Bone marrow aspirate smear:
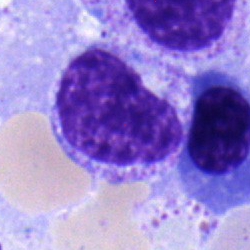Specimen: bone marrow aspirate smear.
Cell: myelocyte.
Lineage: myeloid.